Single-cell crop · bone marrow aspirate smear · 40× objective, oil immersion
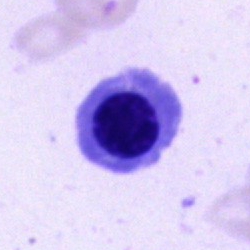

Morphology consistent with a nucleated red cell.